Bone marrow aspirate smear:
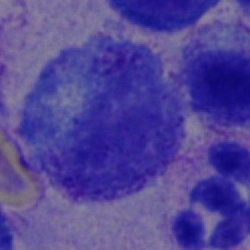 Morphology consistent with a progranulocyte.